Bone marrow smear.
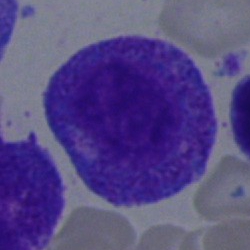
Promyelocyte.